Bone marrow smear. Cropped around one cell. 250 by 250 pixels.
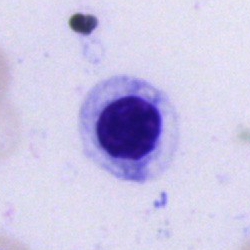 Specimen: bone marrow aspirate smear.
Classification: nucleated red blood cell.